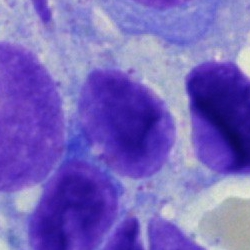
An artifact on a bone marrow smear.